Bone marrow smear
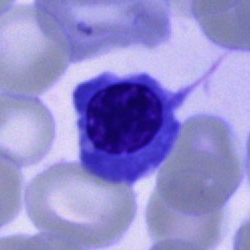Cell at the center identified as a normoblast.